Field centered on one cell; bone marrow smear:
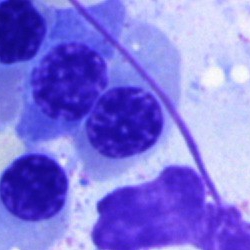 Nucleated red blood cell.